Field centered on one cell · bone marrow aspirate smear · brightfield microscopy, 40× oil immersion
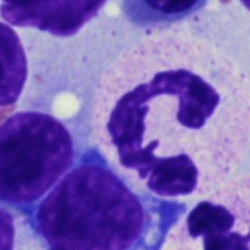 A polymorphonuclear neutrophil.